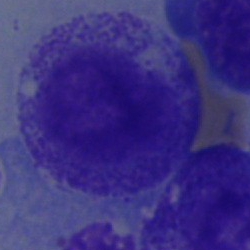

A myelocyte on a bone marrow smear.